Bone marrow aspirate smear:
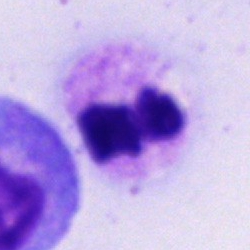Cell type — segmented neutrophil.